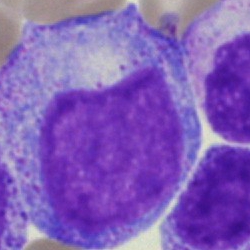

Specimen: bone marrow aspirate smear.
Cell type: progranulocyte.
Lineage: myeloid.